Bone marrow smear.
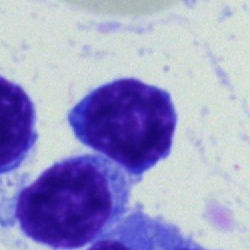

Morphology consistent with a lymphocyte.